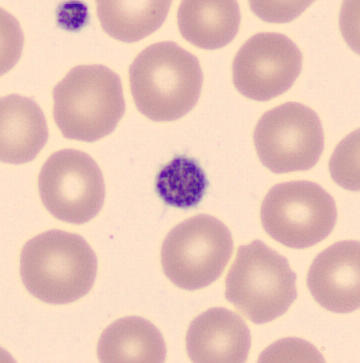

360 by 363 pixels. Peripheral blood smear. The classification is platelet (thrombocyte).